250×250 px. Bone marrow smear.
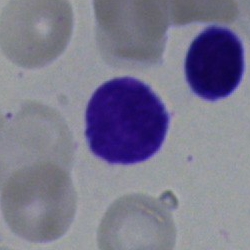

Classification = lymphocyte.